40× objective, oil immersion. Bone marrow smear — 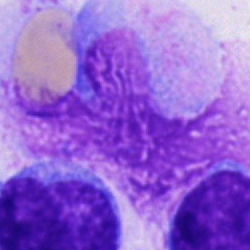

Morphological class = artefact.